Bone marrow smear: 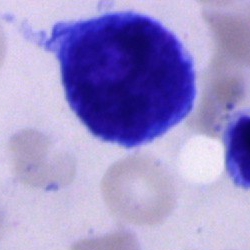
This is an unidentifiable cell.